Bone marrow smear: 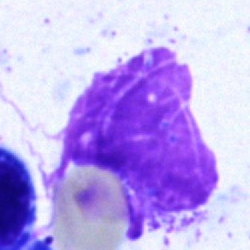Q: What is shown here?
A: Artifact.